Bone marrow aspirate smear · single-cell crop
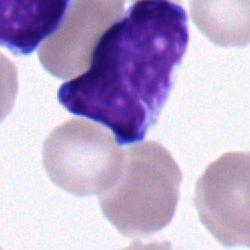

Specimen: bone marrow aspirate smear.
Classification: lymphocyte.